Peripheral blood smear: 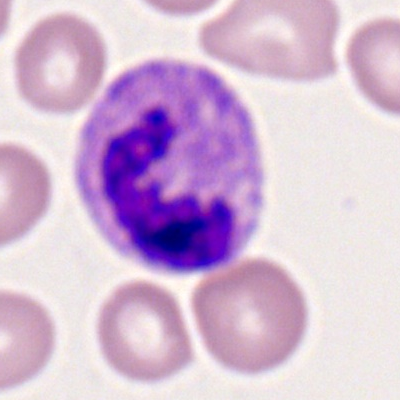
Cell: segmented neutrophil.